250×250 · bone marrow aspirate smear
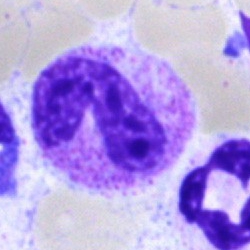

A band-form neutrophil.